Bone marrow smear.
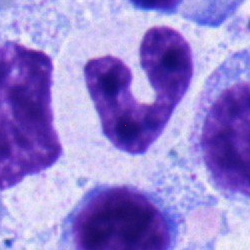{"cell_type": "neutrophil (band)"}